Cropped around one cell; bone marrow aspirate smear.
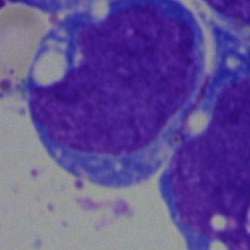
The cell is blast.